Brightfield, 100× oil-immersion objective · peripheral blood film
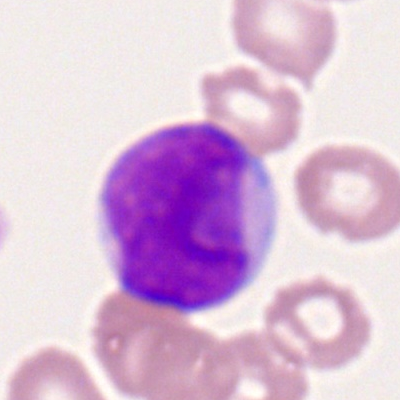 Morphology → myeloblast.